Bone marrow aspirate smear · 250×250:
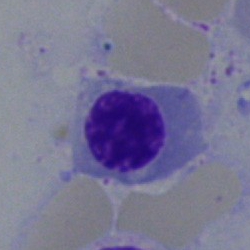

A nucleated red blood cell.